Brightfield microscopy, 40× oil immersion; bone marrow aspirate smear:
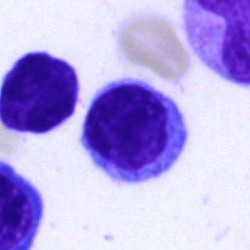
Cell at the center identified as a lymphocyte.